Bone marrow aspirate smear.
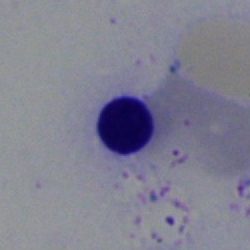
Q: Identify the cell.
A: It is a nucleated red blood cell.